Automated cell imaging (CellaVision DM96) · peripheral blood film — 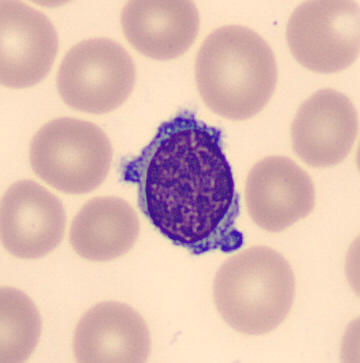 {"cell_type": "lymphocyte"}